Cropped around one cell · bone marrow aspirate smear
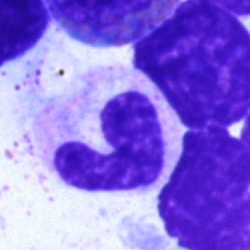Impression — band neutrophil.